Bone marrow smear.
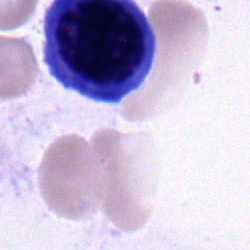

A nucleated red cell.